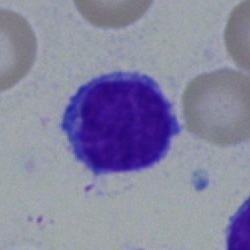

A lymphocyte on a bone marrow smear.